Bone marrow aspirate smear — 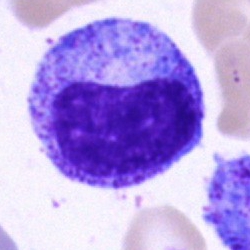
Morphology → promyelocyte.